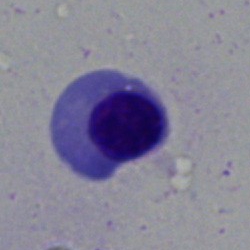 Single-cell crop from a bone marrow smear: nucleated red blood cell.